Romanowsky-stained; peripheral blood smear; cell of interest centered in the field
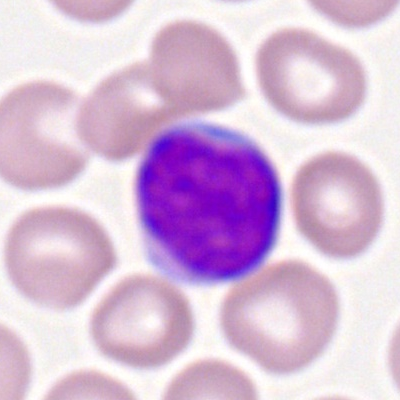 Showing a lymphocyte.